Bone marrow aspirate smear — 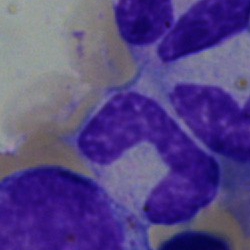 Cell — band neutrophil.